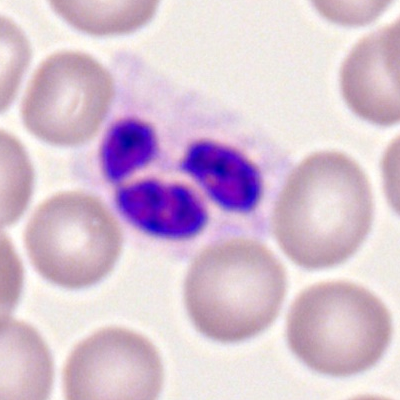
Q: What is the morphological classification of this cell?
A: Polymorphonuclear neutrophil.